MGG-stained. Bone marrow aspirate smear:
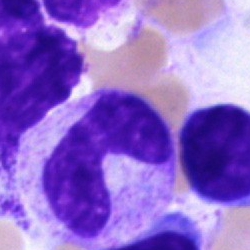
Morphological class: band-form neutrophil.